40× objective, oil immersion · bone marrow smear · 250×250 px: 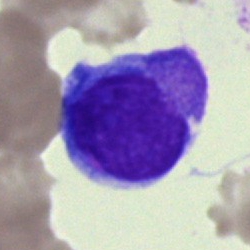 Cell type: blast cell.